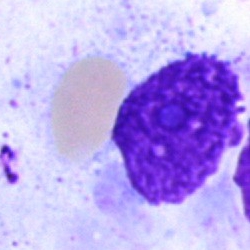

Cell type: artifact.